250 by 250 pixels; bone marrow aspirate smear; cell of interest centered in the field:
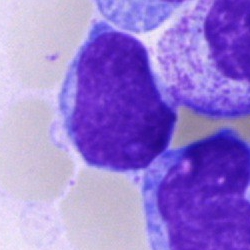Blast.